Bone marrow aspirate smear: 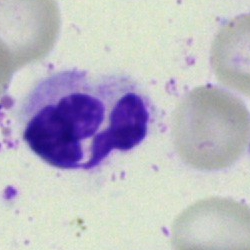

Impression → polymorphonuclear neutrophil.